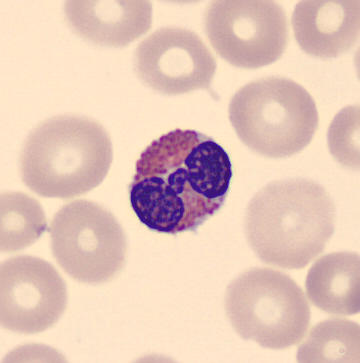

The cell shown is an eosinophil.